Bone marrow smear. Cell of interest centered in the field — 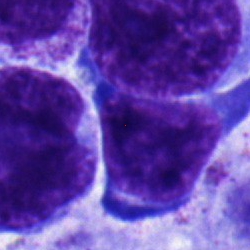

Morphology → proerythroblast.